Bone marrow aspirate smear.
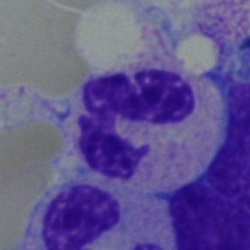Morphology → band-form neutrophil.